Peripheral blood smear — 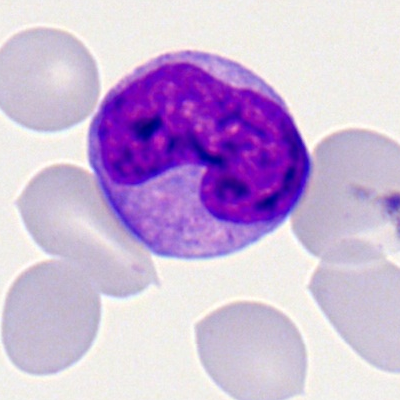 Cell type: monocyte.